Peripheral blood smear.
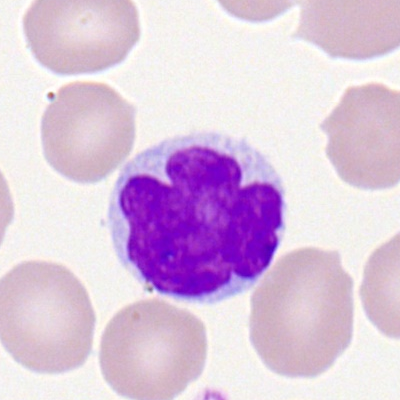
Showing a lymphocyte.